Peripheral blood film · 100× objective, oil immersion
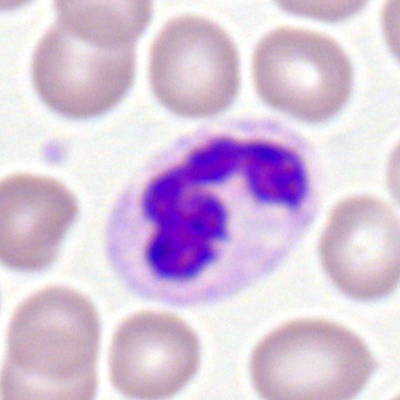

{"cell_type": "polymorphonuclear neutrophil"}